Peripheral blood film
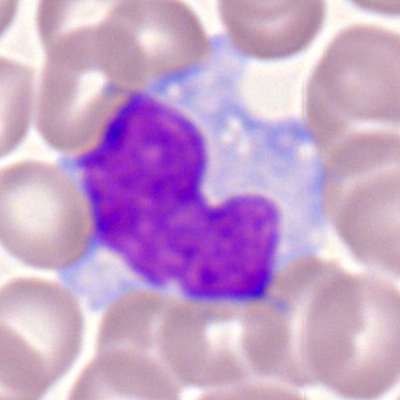

This is a monocyte.